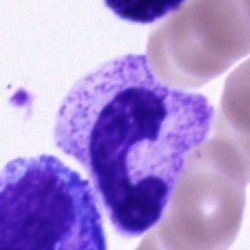

Cell — neutrophil (band).